Peripheral blood smear:
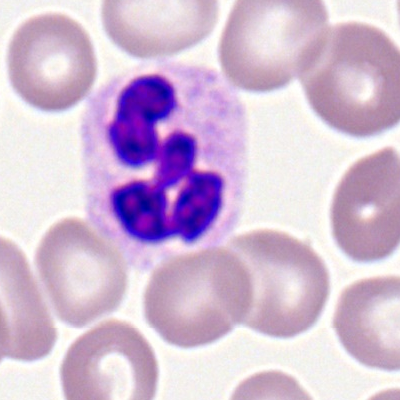
Morphology — segmented neutrophil.